Single-cell crop · bone marrow aspirate smear · May-Grünwald-Giemsa stain.
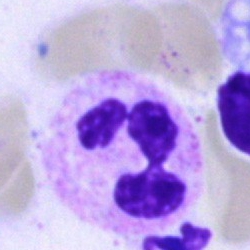

Cell type: neutrophil (segmented).